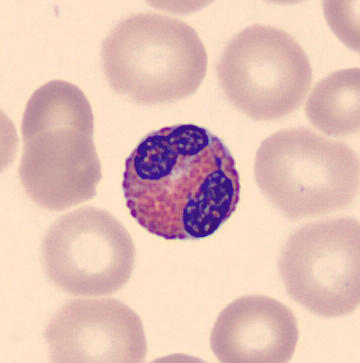 Image: Peripheral blood film; cell of interest centered in the field.

Cell: eosinophil.